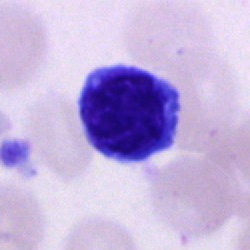

The cell is nucleated red cell.